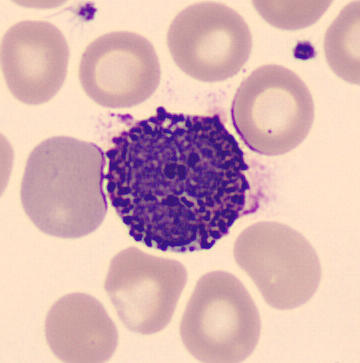Impression — basophilic granulocyte.